Bone marrow smear.
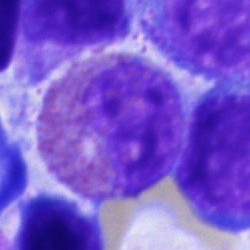The cell shown is an eosinophil.